Bone marrow aspirate smear:
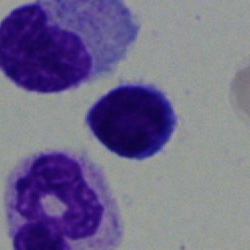
Cell type = lymphocyte.